Field centered on one cell; bone marrow smear.
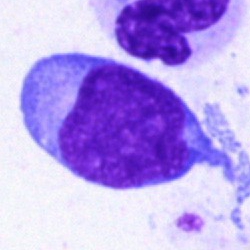

Specimen: bone marrow smear.
Cell: blast.